Bone marrow smear
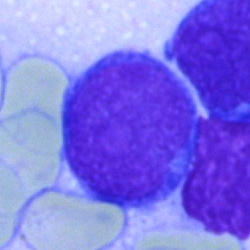

The morphological class is blast.